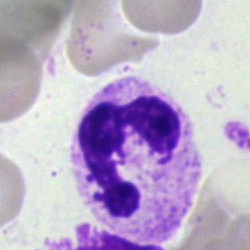
Classification: segmented neutrophil.